250 by 250 pixels; bone marrow smear: 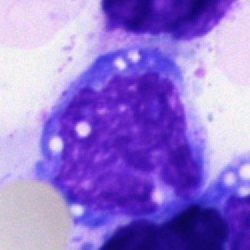 Q: What is shown here?
A: A monocyte.